Bone marrow aspirate smear. 250×250
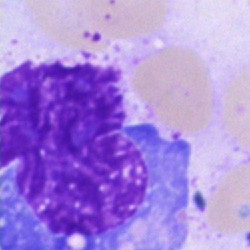
Specimen: bone marrow smear.
Cell: artifact.